Bone marrow smear · field centered on one cell · 250×250: 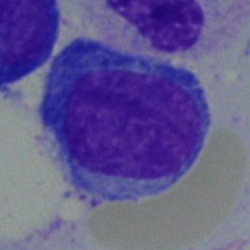 Morphology → blast.